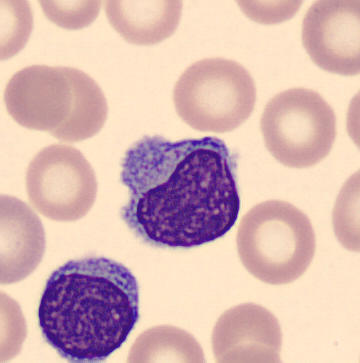 Image: Single-cell crop. Peripheral blood smear.

Lymphocyte.